Bone marrow aspirate smear. Cropped around one cell. 40× objective, oil immersion: 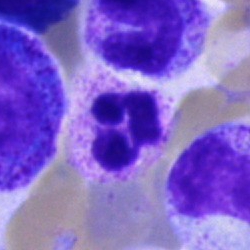 Q: What is shown here?
A: It is a segmented neutrophil.